Bone marrow smear. 250×250 px. Single-cell crop:
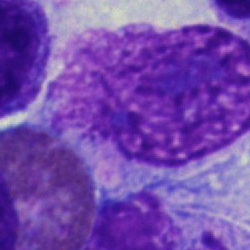
Morphology consistent with an artefact.